Bone marrow aspirate smear; image size 250×250: 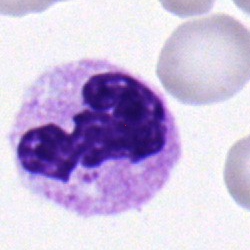 The classification is polymorphonuclear neutrophil.